Field centered on one cell · 40× objective, oil immersion · bone marrow smear.
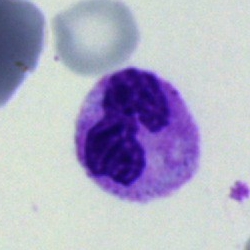 The cell type is polymorphonuclear neutrophil.